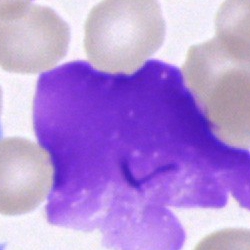

Classification: artefact.